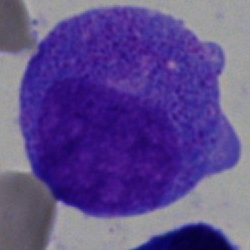
Bone marrow smear showing a promyelocyte.